Bone marrow aspirate smear. MGG-stained.
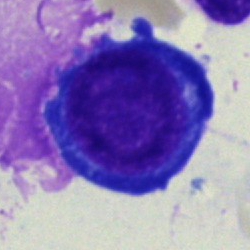Morphology → proerythroblast.